Bone marrow aspirate smear:
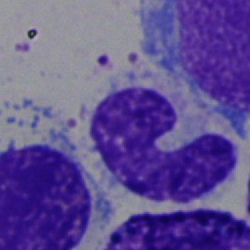

Specimen: bone marrow smear.
Cell: stab cell.
Lineage: myeloid.